Cropped around one cell · bone marrow aspirate smear: 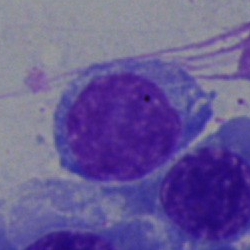

{"cell_type": "lymphocyte"}